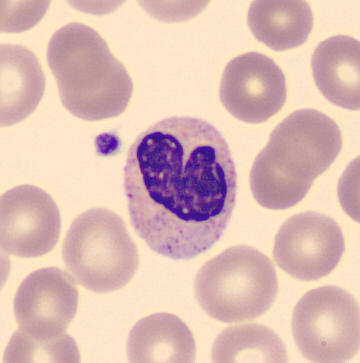Acquisition: Peripheral blood smear. Classification: neutrophil (band).